Bone marrow smear: 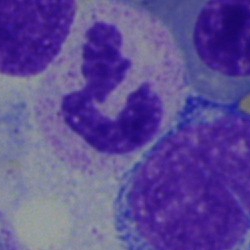 {"cell_type": "neutrophil (segmented)"}